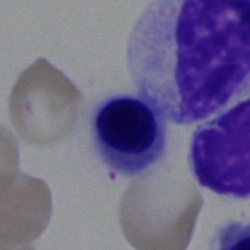
Morphology — nucleated red blood cell.